Bone marrow aspirate smear: 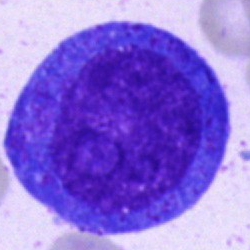 Q: What is the morphological classification of this cell?
A: It is a promyelocyte.